Bone marrow aspirate smear. Single-cell crop — 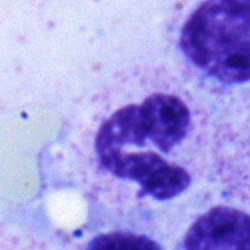 Showing a segmented neutrophil.